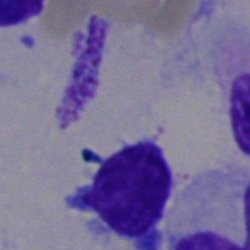Showing an artifact.